Bone marrow smear
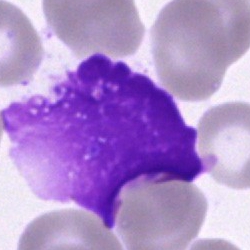
Cell at the center identified as an artefact.